Bone marrow smear.
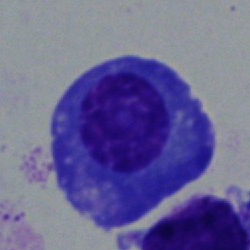 The cell type is plasma cell.